Peripheral blood film:
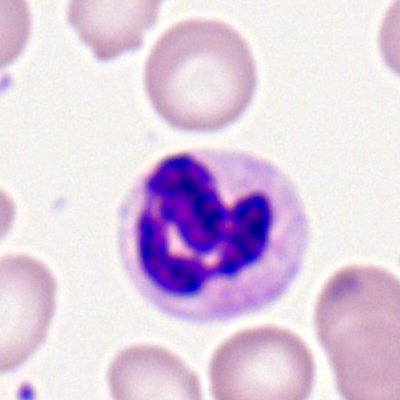
Impression — polymorphonuclear neutrophil.